Bone marrow aspirate smear.
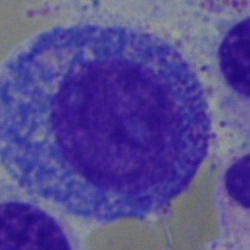
Showing a progranulocyte.